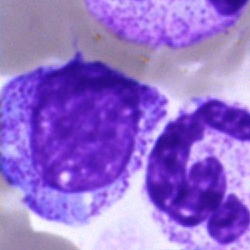Bone marrow smear showing a myelocyte.